40× oil immersion. Bone marrow smear:
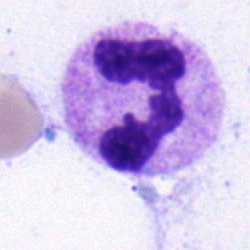Specimen: bone marrow aspirate smear.
Cell: polymorphonuclear neutrophil.
Lineage: myeloid.